Bone marrow aspirate smear
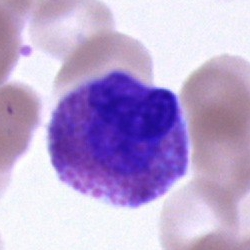 Morphology consistent with an eosinophil.